Bone marrow smear
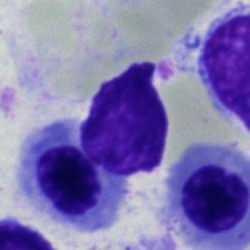

A nucleated red cell.